Bone marrow smear. Brightfield microscopy, 40× oil immersion. Cell of interest centered in the field
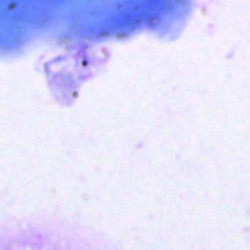 Artifact.